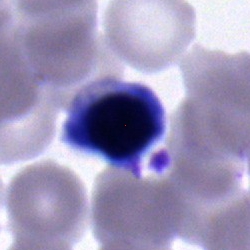Nucleated red blood cell.